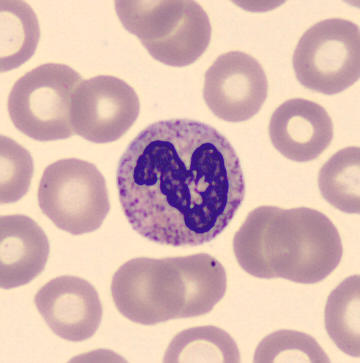 Cell type — polymorphonuclear neutrophil.